40× objective, oil immersion · bone marrow aspirate smear.
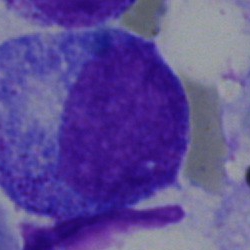 Q: What type of cell is this?
A: This is a progranulocyte.